Peripheral blood film.
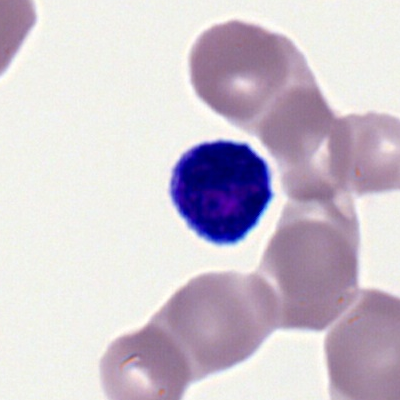Morphology consistent with a typical lymphocyte.